Bone marrow aspirate smear.
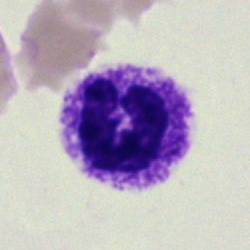This is a polymorphonuclear neutrophil.